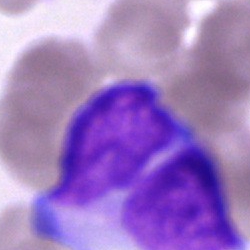
Cell at the center identified as a blast.